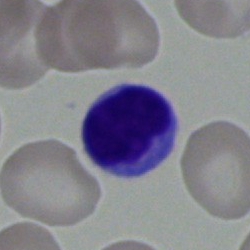Morphological class: lymphocyte.